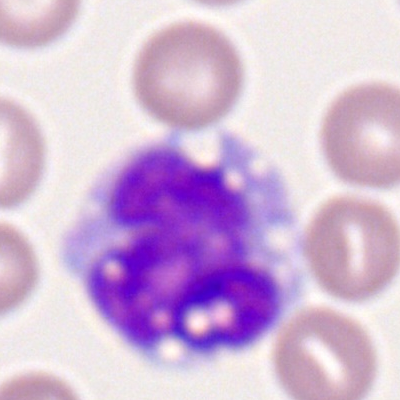

Q: What is shown here?
A: This is a monocyte.